Bone marrow aspirate smear.
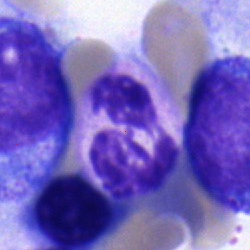 Specimen: bone marrow aspirate smear.
Cell type: segmented neutrophil.
Lineage: myeloid.